Bone marrow smear. 250×250
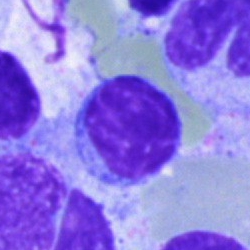

Impression → lymphocyte.